Image size 250×250; May-Grünwald-Giemsa/Pappenheim stain; bone marrow aspirate smear
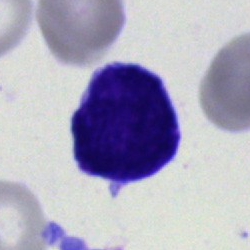

Cell type: blast cell.